Peripheral blood smear.
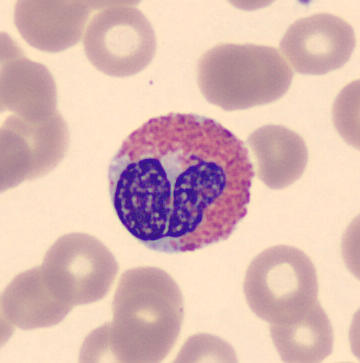
The morphological class is eosinophilic granulocyte.